Bone marrow aspirate smear — 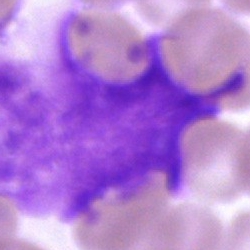Cell: artifact.